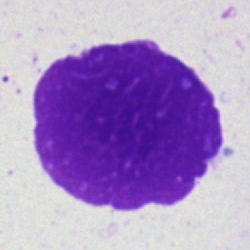
Bone marrow smear showing an artefact.